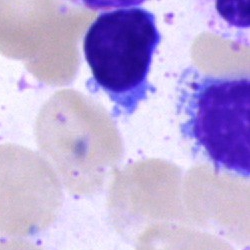 Bone marrow aspirate smear, cell at the center — lymphocyte.